250×250 · bone marrow aspirate smear · 40× oil immersion: 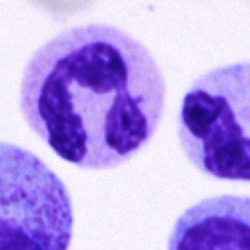Cell — polymorphonuclear neutrophil.